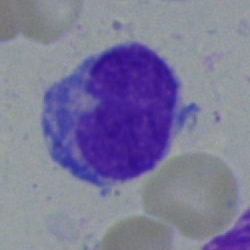 This is a monocyte.